250 by 250 pixels; bone marrow aspirate smear; cell of interest centered in the field
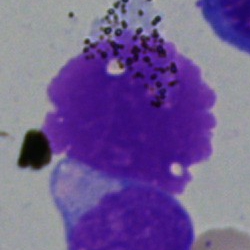
The cell is artefact.